Cropped around one cell; bone marrow aspirate smear; Pappenheim-stained: 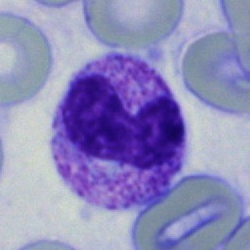
Q: What is the morphological classification of this cell?
A: A stab cell.